May-Grünwald-Giemsa stain · 250×250 px · bone marrow smear
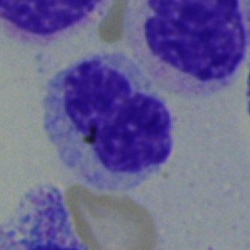 Specimen: bone marrow smear.
Cell type: metamyelocyte.
Lineage: myeloid.